Bone marrow aspirate smear: 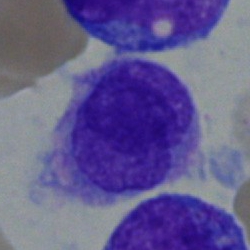 Cell at the center identified as a monocyte.